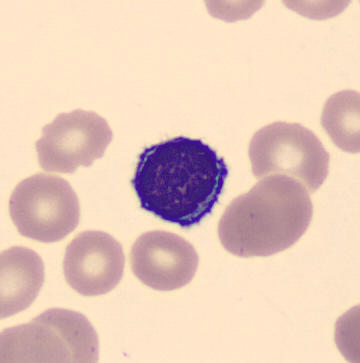

Peripheral blood film; cell of interest centered in the field.
The classification is lymphocyte.